40× objective, oil immersion. Bone marrow smear. MGG-stained.
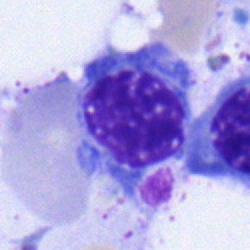
This is a nucleated red cell.